Brightfield, 100× oil-immersion objective; image size 400×400; peripheral blood smear: 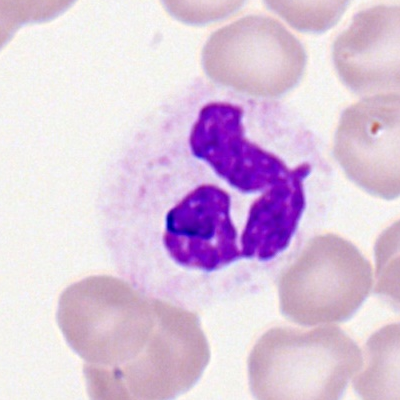Q: What type of cell is this?
A: It is a segmented neutrophil.